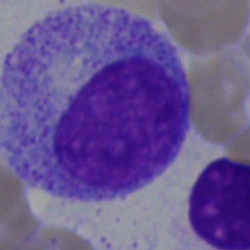
Specimen: bone marrow aspirate smear.
Morphological class: progranulocyte.
Lineage: myeloid.